May-Grünwald-Giemsa/Pappenheim stain · bone marrow smear.
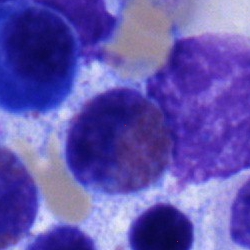

The cell shown is an eosinophilic granulocyte.